Bone marrow smear:
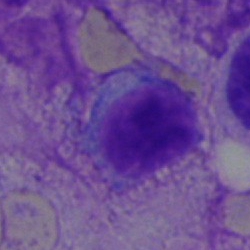 Q: Which cell type is shown here?
A: This is a lymphocyte.